May-Grünwald-Giemsa/Pappenheim stain; bone marrow aspirate smear — 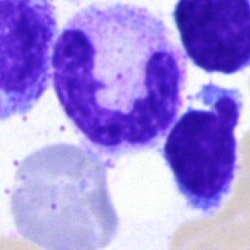

Specimen: bone marrow aspirate smear.
Classification: segmented neutrophil.